Bone marrow smear · cell of interest centered in the field · 40× oil immersion: 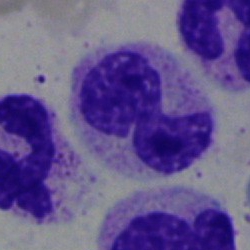Q: What is the morphological classification of this cell?
A: Stab cell.